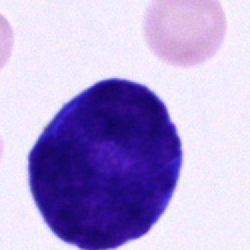
Q: Which cell type is shown here?
A: It is an unidentifiable cell.